40× oil immersion; bone marrow aspirate smear; single-cell crop: 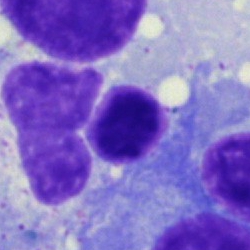

{"cell_type": "artefact"}